May-Grünwald-Giemsa stain · bone marrow smear: 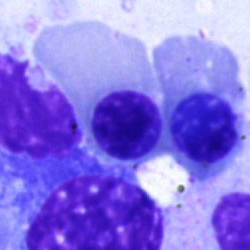 {"cell_type": "nucleated red cell"}